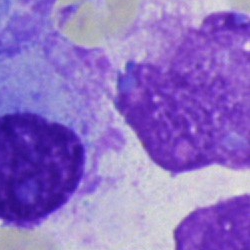Bone marrow aspirate smear, cell at the center — artifact.